May-Grünwald-Giemsa/Pappenheim stain. Bone marrow aspirate smear. Image size 250×250: 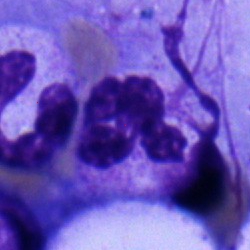Cell at the center identified as a neutrophil (segmented).